Bone marrow aspirate smear — 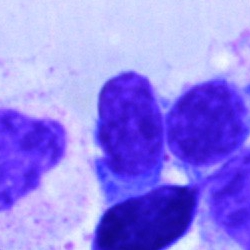

Cell = lymphocyte.